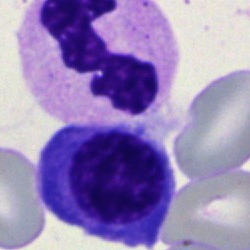
Specimen: bone marrow smear.
Classification: neutrophil (segmented).